Peripheral blood smear:
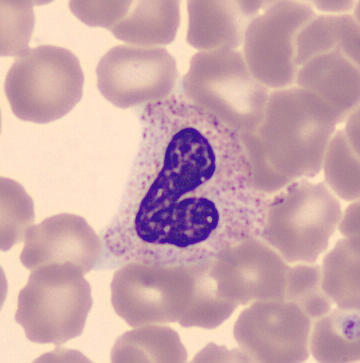 Q: What is shown here?
A: This is a band neutrophil.